MGG-stained · 360×363 · peripheral blood film — 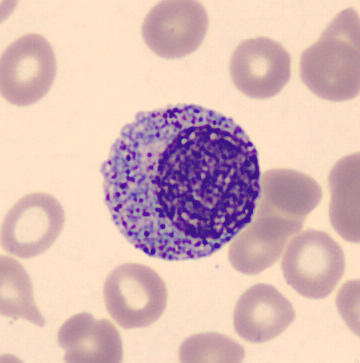

Cell = progranulocyte.